Bone marrow aspirate smear · image size 250×250 · Pappenheim-stained:
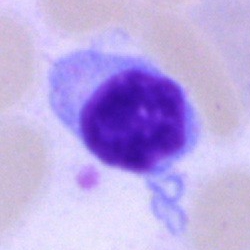Showing a lymphocyte.